Pappenheim-stained · bone marrow smear: 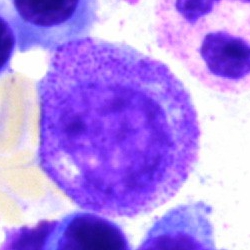 Morphological class: promyelocyte.